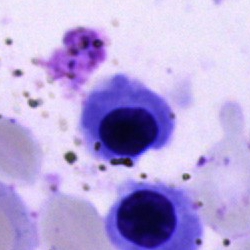
{"cell_type": "nucleated red cell", "lineage": "erythroid"}